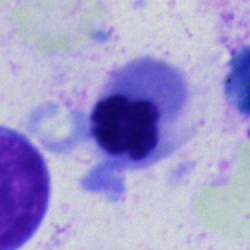
The classification is nucleated red blood cell.